Bone marrow aspirate smear.
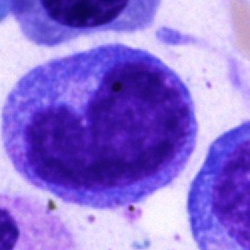Cell type = promyelocyte.